Romanowsky stain · peripheral blood film.
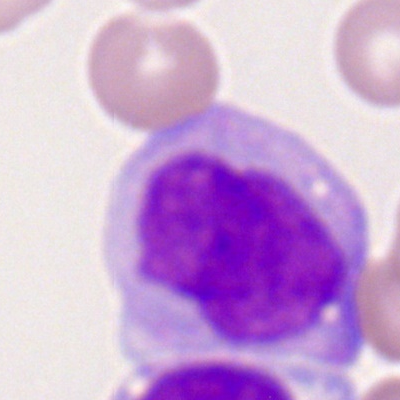Morphology — monocyte.